Bone marrow aspirate smear
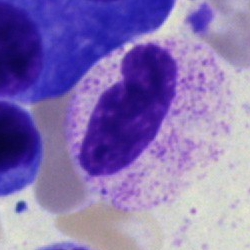 Classification = segmented neutrophil.